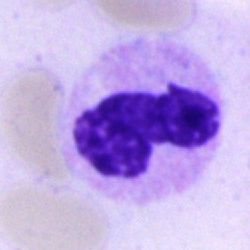
Cell type: polymorphonuclear neutrophil.